Single-cell crop; bone marrow aspirate smear — 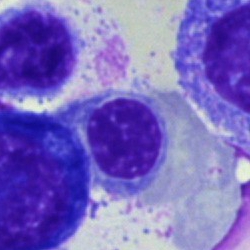 Q: Identify the cell.
A: Normoblast.